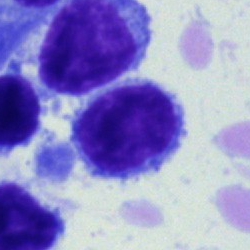 Specimen: bone marrow aspirate smear.
Cell: lymphocyte.